Bone marrow aspirate smear: 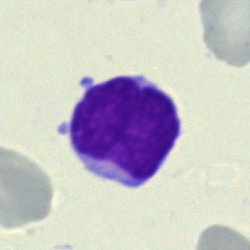Classification = lymphocyte.